May-Grünwald-Giemsa/Pappenheim stain. 250×250 px. Bone marrow aspirate smear.
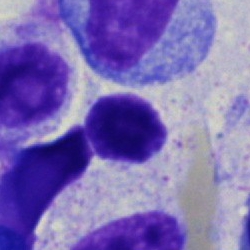 Specimen: bone marrow aspirate smear.
Cell type: lymphocyte.